May-Grünwald-Giemsa/Pappenheim stain; 40× oil immersion; bone marrow smear.
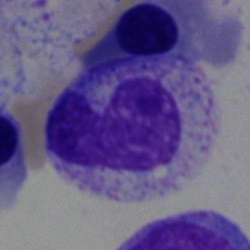Cell at the center identified as a band-form neutrophil.